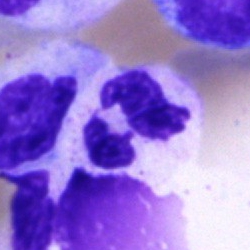

Cell at the center identified as a polymorphonuclear neutrophil.